Single-cell crop. Bone marrow smear. Brightfield microscopy, 40× oil immersion:
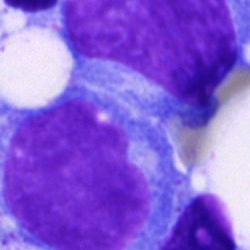
Impression → blast cell.